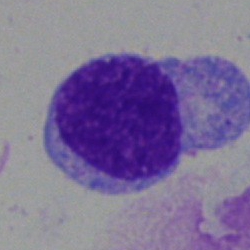A blast.